Bone marrow aspirate smear — 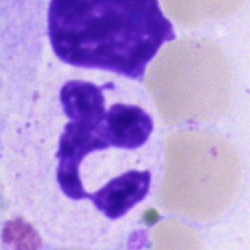

Showing a segmented neutrophil.